Bone marrow smear · 40× objective, oil immersion.
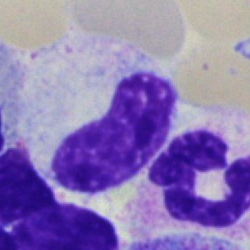 This is a polymorphonuclear neutrophil.